Bone marrow smear. Single-cell crop — 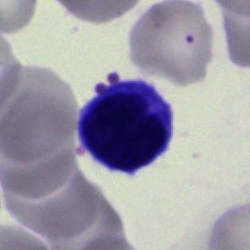 Classification = lymphocyte.